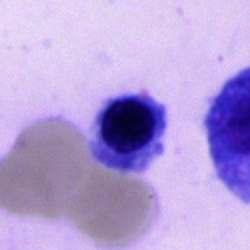
Bone marrow smear showing a nucleated red cell.